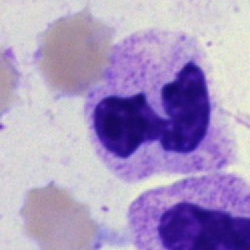
The cell shown is a neutrophil (segmented).